Bone marrow aspirate smear — 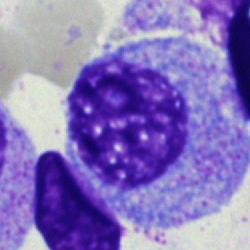 Q: What cell is this?
A: Promyelocyte.